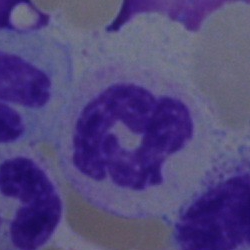
Bone marrow aspirate smear, cell at the center — neutrophil (segmented).